Bone marrow smear — 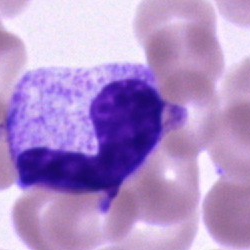 Morphological class — stab cell.